Romanowsky-type stain · cell of interest centered in the field · peripheral blood smear
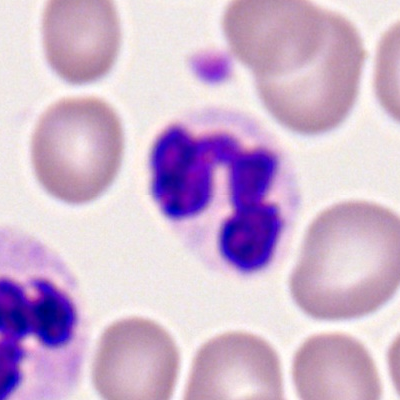

Morphology consistent with a polymorphonuclear neutrophil.